Brightfield, 40× oil-immersion objective; bone marrow smear — 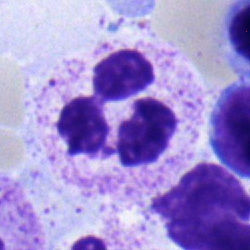
Q: What type of cell is this?
A: This is a polymorphonuclear neutrophil.